Bone marrow smear.
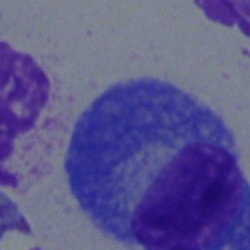
{"cell_type": "plasma cell", "lineage": "lymphoid"}